Romanowsky-stained; peripheral blood smear: 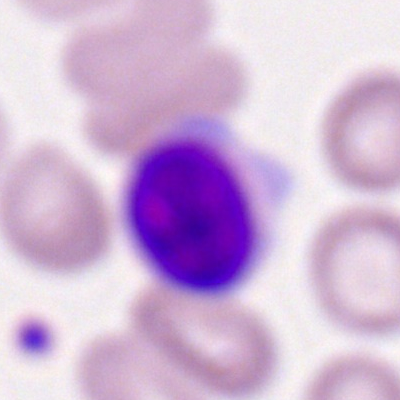Morphology → typical lymphocyte.